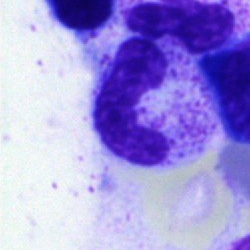

A neutrophil (segmented) on a bone marrow smear.